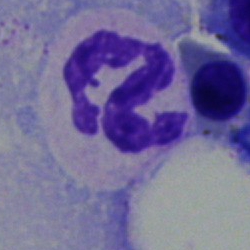Q: What type of cell is this?
A: A neutrophil (segmented).